Bone marrow aspirate smear · cell of interest centered in the field.
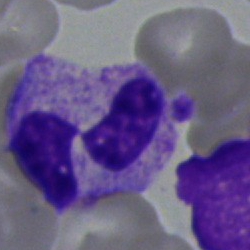 Specimen: bone marrow smear.
Cell: polymorphonuclear neutrophil.
Lineage: myeloid.